Brightfield, 40× oil-immersion objective. Pappenheim-stained. Bone marrow aspirate smear
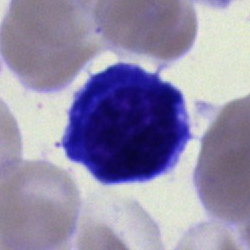Q: Identify the cell.
A: A plasma cell.